Bone marrow smear.
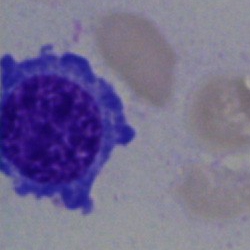
A nucleated red cell.